Bone marrow smear
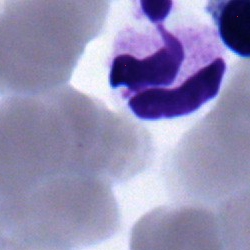

Morphology consistent with a polymorphonuclear neutrophil.